Bone marrow aspirate smear:
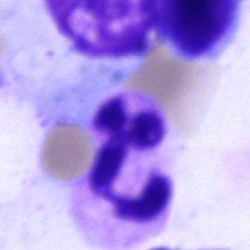
The cell type is neutrophil (segmented).